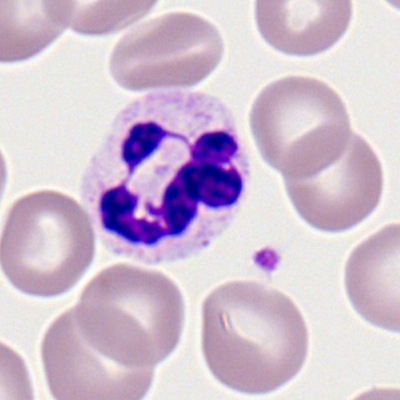Morphology → segmented neutrophil.